Bone marrow smear:
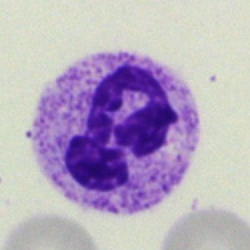Cell type: neutrophil (segmented).